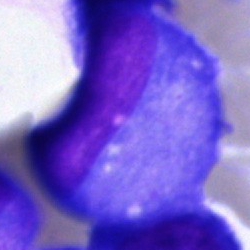 The morphological class is blast cell.